Bone marrow aspirate smear — 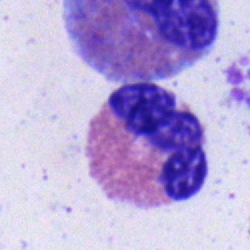 Q: Which cell type is shown here?
A: It is an eosinophilic granulocyte.